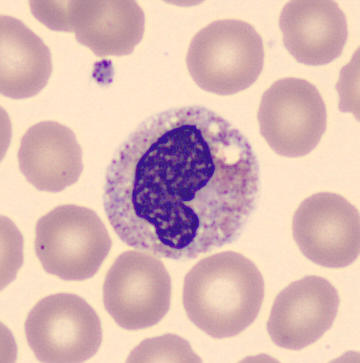

Identified as a metamyelocyte. Peripheral blood smear.